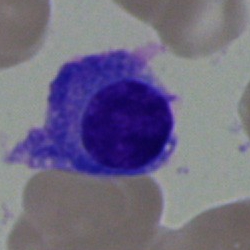{"cell_type": "plasma cell"}